May-Grünwald-Giemsa stain; bone marrow aspirate smear:
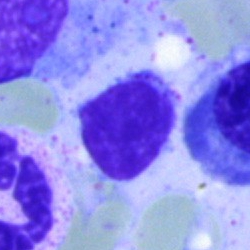 Specimen: bone marrow aspirate smear.
Cell type: lymphocyte.